Bone marrow aspirate smear. 40× objective, oil immersion.
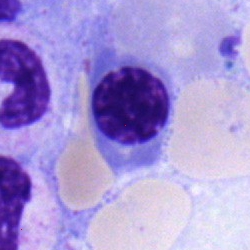Specimen: bone marrow aspirate smear.
Cell: nucleated red cell.